Bone marrow smear. 250×250.
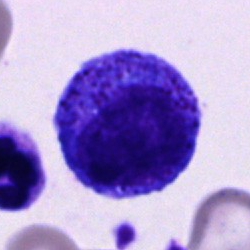

Q: What is the morphological classification of this cell?
A: It is a promyelocyte.